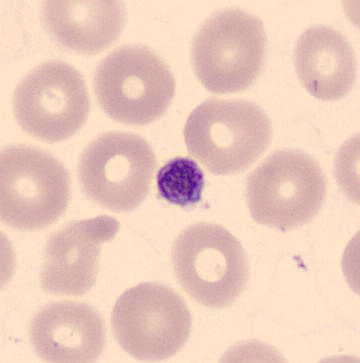
Specimen: peripheral blood smear.
Classification: thrombocyte. Preparation: May Grünwald-Giemsa stain; imaged on a CellaVision DM96 analyser.